Bone marrow aspirate smear; Pappenheim-stained:
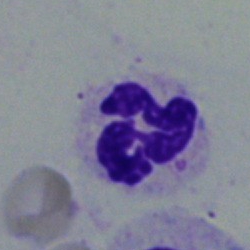The classification is polymorphonuclear neutrophil.